Bone marrow aspirate smear. 250×250 px:
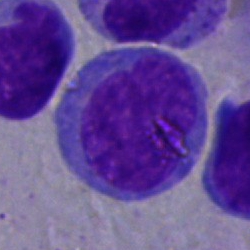
Morphological class — blast.